Bone marrow smear · 40× objective, oil immersion — 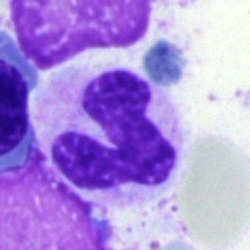Specimen: bone marrow smear.
Cell type: band-form neutrophil.
Lineage: myeloid.